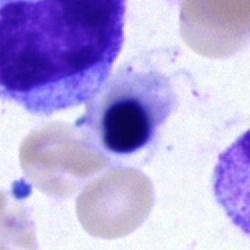
The morphological class is nucleated red cell.